Bone marrow aspirate smear:
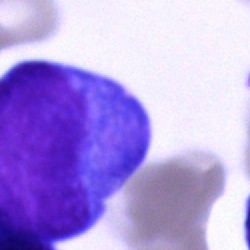
Specimen: bone marrow aspirate smear.
Cell: blast.